Peripheral blood film. Single-cell crop — 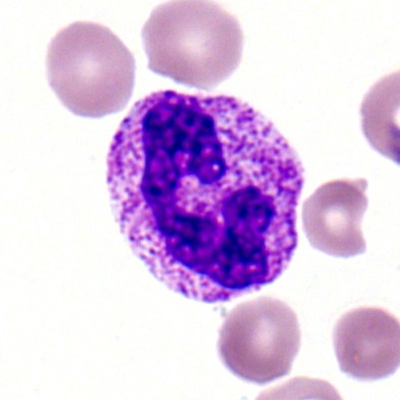
Q: What is shown here?
A: Segmented neutrophil.